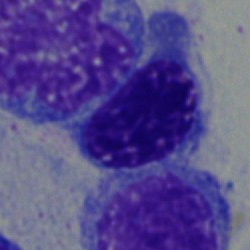

Single-cell crop from a bone marrow smear: erythroblast.